Field centered on one cell; peripheral blood smear:
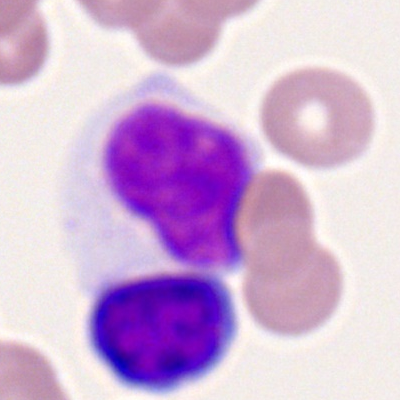 Q: What type of cell is this?
A: It is a lymphocyte.